Bone marrow smear — 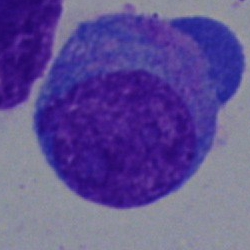
Classification — blast cell.